Bone marrow smear: 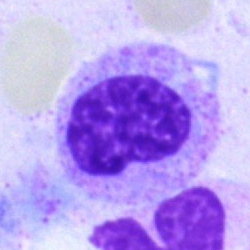The classification is metamyelocyte.